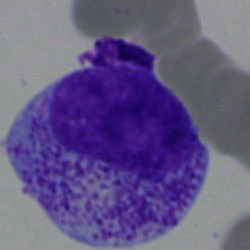Bone marrow smear showing a myelocyte.